Bone marrow aspirate smear — 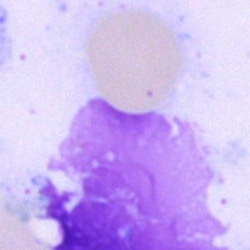Morphology consistent with an artifact.